Bone marrow smear — 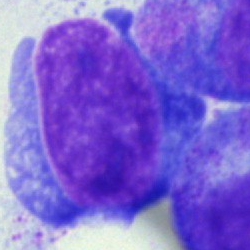 A pronormoblast.